Brightfield microscopy, 40× oil immersion · bone marrow aspirate smear · cropped around one cell
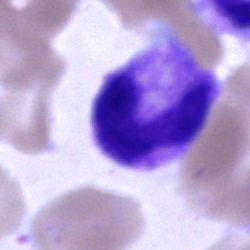
Showing a stab cell.